Bone marrow aspirate smear: 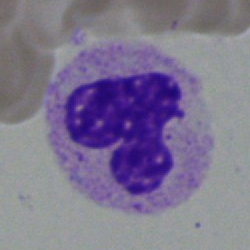

The cell is neutrophil (segmented).